Bone marrow smear.
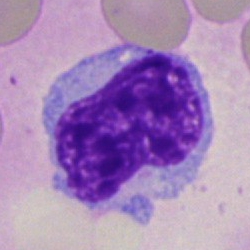
{"cell_type": "artefact"}